MGG-stained · bone marrow smear · 250 by 250 pixels.
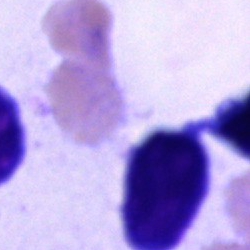Classification = unidentifiable cell.